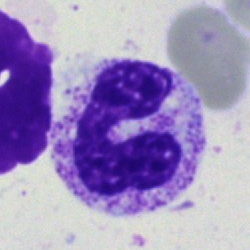 Cell type = band-form neutrophil.